Bone marrow smear; May-Grünwald-Giemsa/Pappenheim stain:
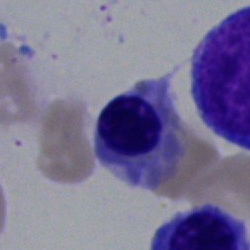Q: What is the morphological classification of this cell?
A: Erythroblast.